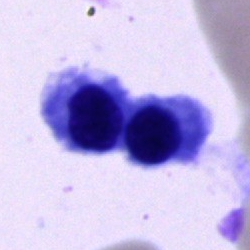The classification is erythroblast.